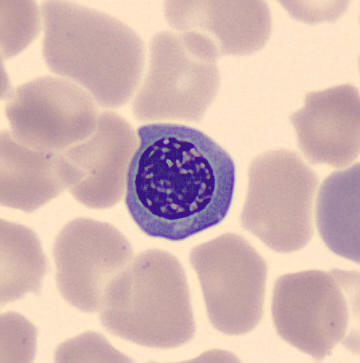

{"cell_type": "nucleated red blood cell", "lineage": "erythroid"}

Acquisition: Peripheral blood film.